Brightfield, 40× oil-immersion objective; bone marrow aspirate smear; single-cell crop:
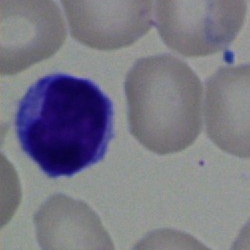
Morphology — lymphocyte.